Bone marrow smear; field centered on one cell: 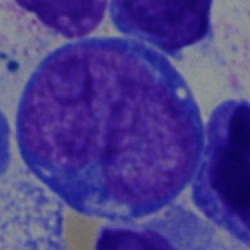 The cell is blast.